Bone marrow aspirate smear.
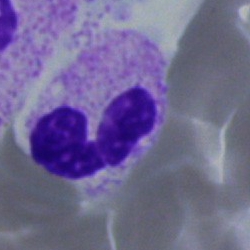

{"cell_type": "segmented neutrophil"}